Single-cell crop. Peripheral blood smear
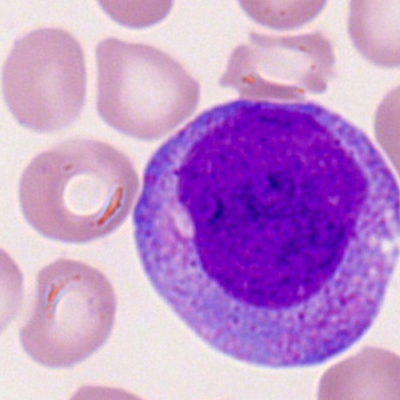Impression — progranulocyte.